MGG-stained; bone marrow aspirate smear; cell of interest centered in the field:
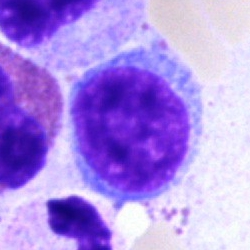Classification: lymphocyte.